40× objective, oil immersion. Bone marrow smear:
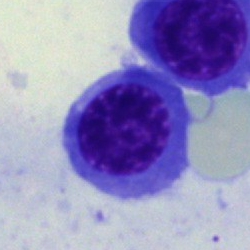Specimen: bone marrow aspirate smear.
Classification: nucleated red blood cell.
Lineage: erythroid.